Single-cell crop; bone marrow smear
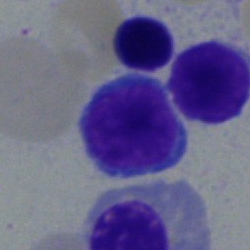Showing a lymphocyte.